Brightfield, 40× oil-immersion objective; May-Grünwald-Giemsa/Pappenheim stain; bone marrow aspirate smear: 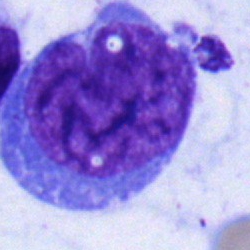
Specimen: bone marrow smear.
Morphological class: blast cell.